Peripheral blood smear.
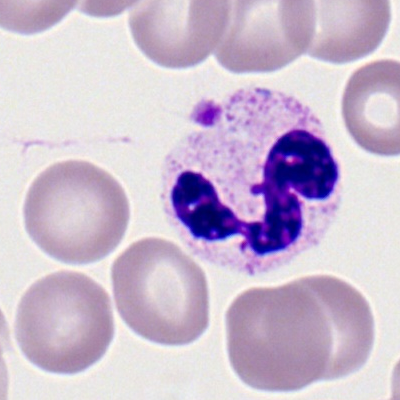 Specimen: peripheral blood film.
Cell type: polymorphonuclear neutrophil.
Lineage: myeloid.